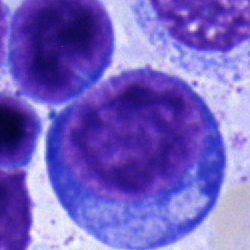Impression → nucleated red cell.